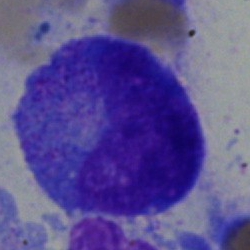
Q: Identify the cell.
A: Progranulocyte.